Bone marrow smear:
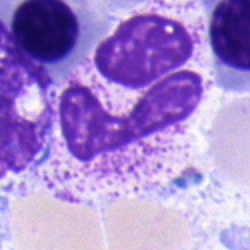

Specimen: bone marrow aspirate smear.
Cell: myelocyte.